Bone marrow smear.
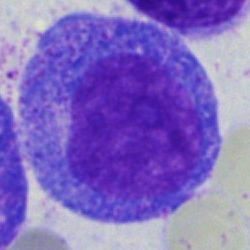 A promyelocyte.